Bone marrow aspirate smear:
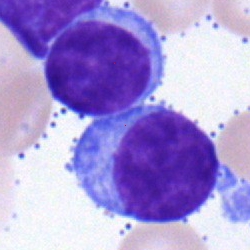
Specimen: bone marrow smear.
Morphological class: lymphocyte.
Lineage: lymphoid.